Bone marrow smear
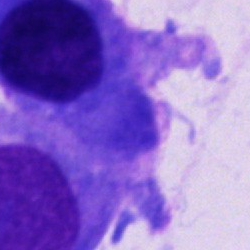Specimen: bone marrow aspirate smear.
Morphological class: other cell type.